Bone marrow smear — 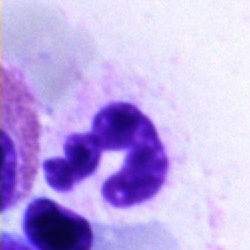 {"cell_type": "segmented neutrophil", "lineage": "myeloid"}